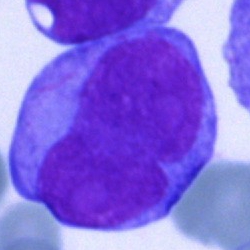
Impression — blast cell.